Bone marrow aspirate smear:
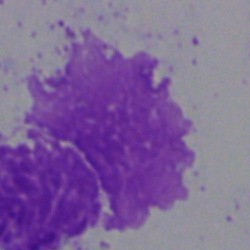The cell type is artifact.